Bone marrow smear · 250×250 px — 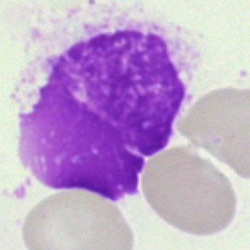

Showing an artefact.